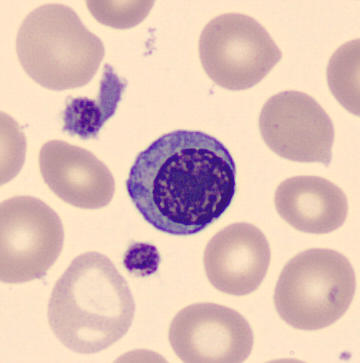 Specimen: peripheral blood film.
Classification: nucleated red cell.
Lineage: erythroid.